Bone marrow smear. Cropped around one cell: 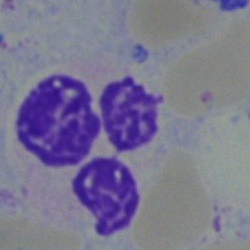 Classification: polymorphonuclear neutrophil.